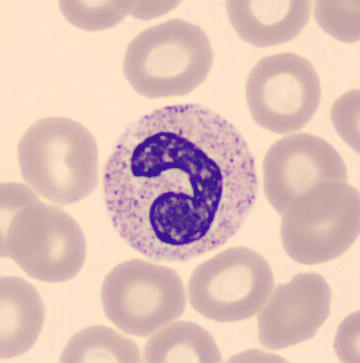
Peripheral blood smear showing a band-form neutrophil.